40× oil immersion. Bone marrow smear
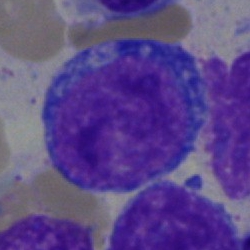

Impression → blast.